Bone marrow aspirate smear
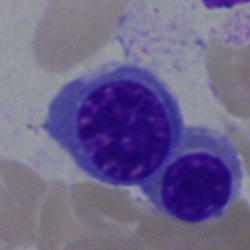Specimen: bone marrow aspirate smear.
Cell: nucleated red cell.
Lineage: erythroid.